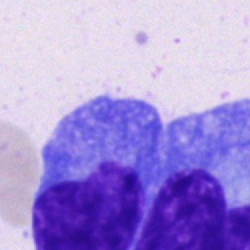Q: What is shown here?
A: A plasmacyte.